Bone marrow smear; May-Grünwald-Giemsa/Pappenheim stain.
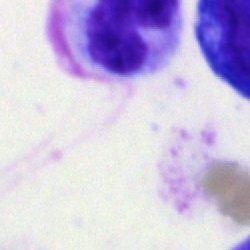
Morphology consistent with a neutrophil (band).